Bone marrow aspirate smear. Pappenheim-stained — 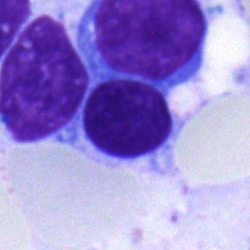Specimen: bone marrow aspirate smear.
Morphological class: erythroblast.